Bone marrow smear: 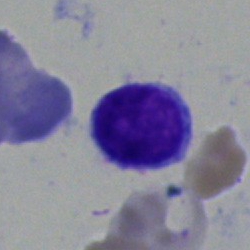
The classification is lymphocyte.